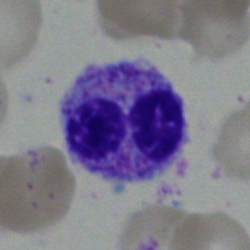

Bone marrow aspirate smear, cell at the center — polymorphonuclear neutrophil.